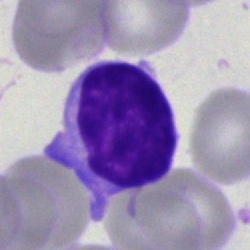 This is a lymphocyte.